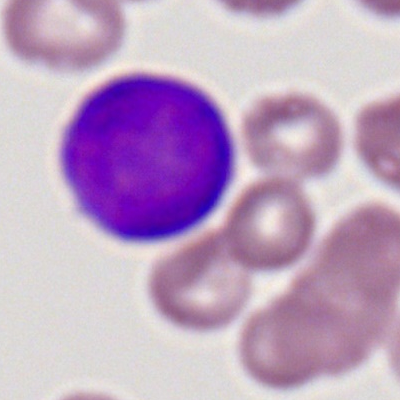
Morphology consistent with a myeloblast.